Bone marrow aspirate smear. 250 by 250 pixels: 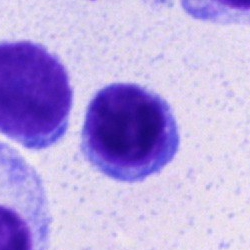Morphology consistent with a lymphocyte.